Bone marrow aspirate smear; 250×250: 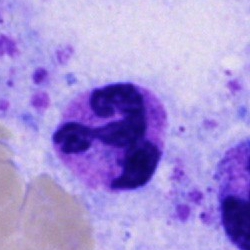 Q: Which cell type is shown here?
A: It is a polymorphonuclear neutrophil.